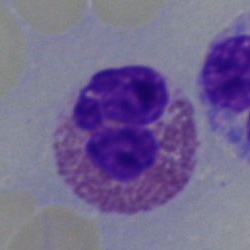Morphology consistent with an eosinophilic granulocyte.